250×250 px. Bone marrow smear
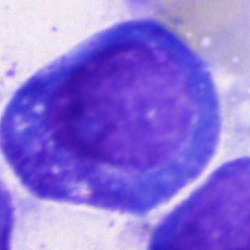
Morphology — progranulocyte.